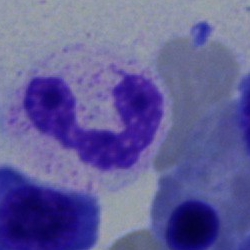 Q: Which cell type is shown here?
A: This is a polymorphonuclear neutrophil.